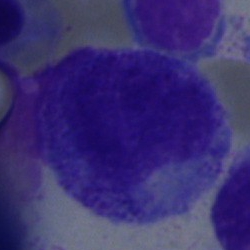 {"cell_type": "promyelocyte"}